Bone marrow aspirate smear — 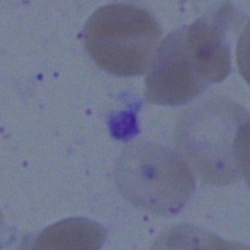An artefact.